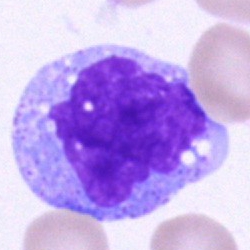

The classification is monocyte.